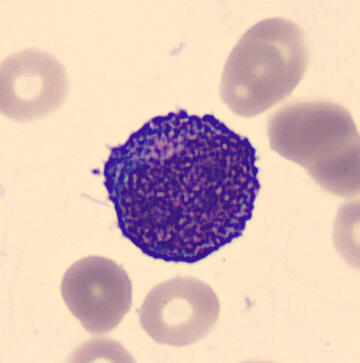Cell — promyelocyte.